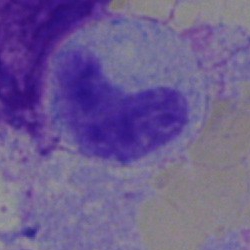
Morphological class — band neutrophil.